Bone marrow smear: 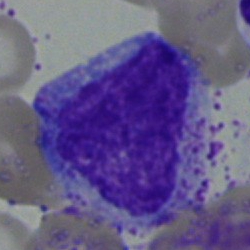 The classification is myelocyte.